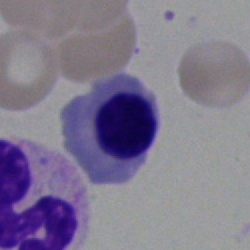

Cell type: nucleated red cell.